Peripheral blood smear: 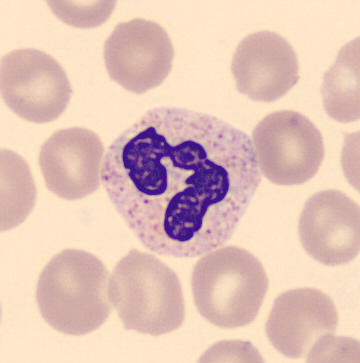 Impression — neutrophil (segmented).